Cropped around one cell; 250 by 250 pixels; bone marrow aspirate smear: 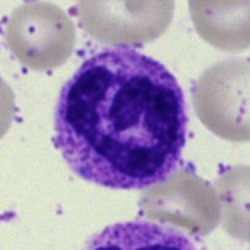
Specimen: bone marrow smear.
Cell type: neutrophil (segmented).